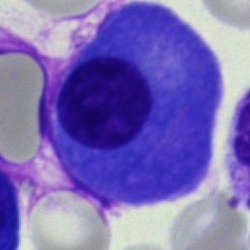 Morphology → plasmacyte.